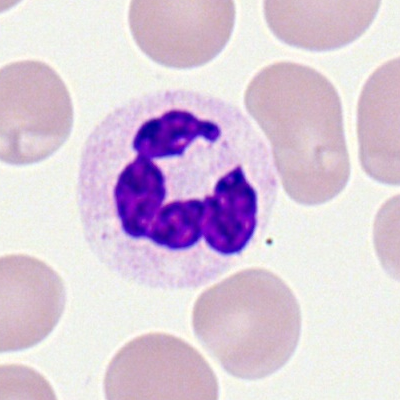

Polymorphonuclear neutrophil.